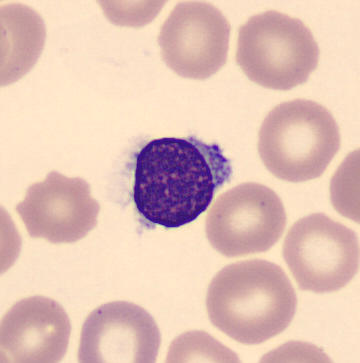
Morphological class — lymphocyte. Peripheral blood smear; cropped around one cell; imaged on a CellaVision DM96 analyser.